Bone marrow aspirate smear · cell of interest centered in the field — 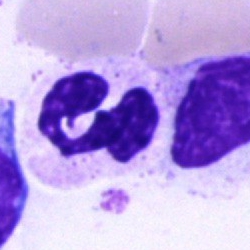 The cell is segmented neutrophil.